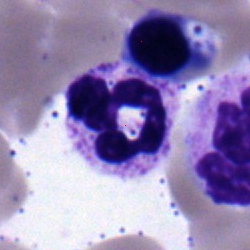
Specimen: bone marrow aspirate smear.
Morphological class: myelocyte.
Lineage: myeloid.